MGG-stained; bone marrow smear; cropped around one cell: 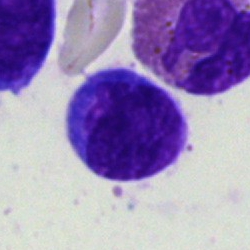
Q: What is shown here?
A: It is a lymphocyte.